Peripheral blood film · field centered on one cell
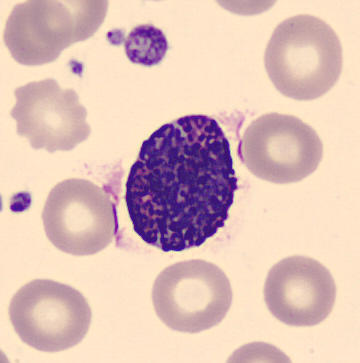

The cell is basophil.